250×250. Bone marrow aspirate smear: 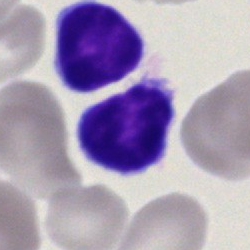

The cell is lymphocyte.